Bone marrow smear:
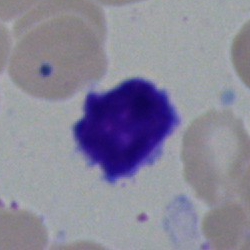
Specimen: bone marrow smear.
Cell: lymphocyte.